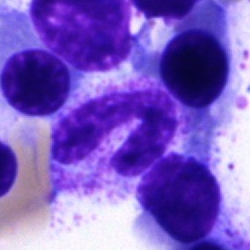

Cell type — band-form neutrophil.